Bone marrow aspirate smear
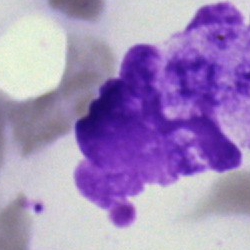 Cell — artefact.